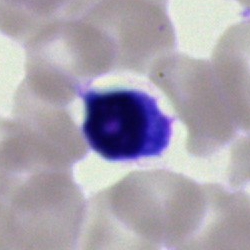Cell — lymphocyte.